Bone marrow smear. Field centered on one cell.
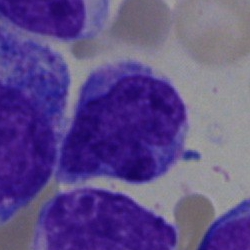 A lymphocyte.